Bone marrow aspirate smear — 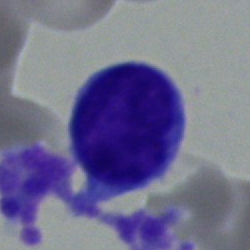
Q: What type of cell is this?
A: This is a monocyte.